Bone marrow aspirate smear: 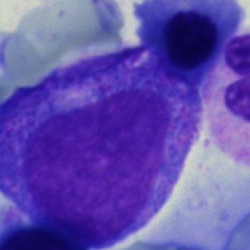Cell at the center identified as a progranulocyte.